MGG-stained; cropped around one cell; bone marrow aspirate smear.
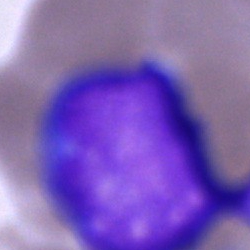

Morphological class — blast.